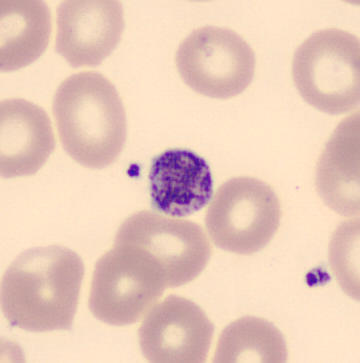

Preparation: Peripheral blood film. CellaVision DM96. Morphology → platelet (thrombocyte).